250×250 px. May-Grünwald-Giemsa/Pappenheim stain. Bone marrow smear.
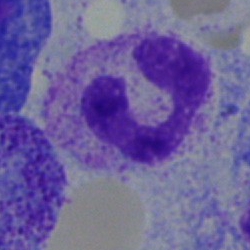Specimen: bone marrow aspirate smear.
Cell type: neutrophil (segmented).